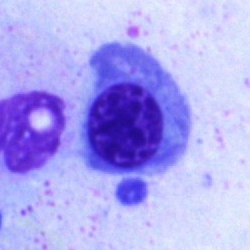Cell type = nucleated red blood cell.